Bone marrow aspirate smear
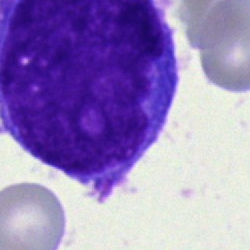
Morphology consistent with a blast.